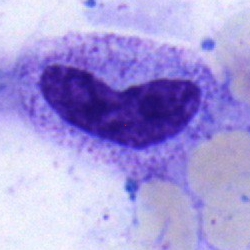

A metamyelocyte on a bone marrow smear.